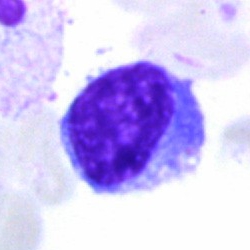Cell at the center identified as a lymphocyte.